Bone marrow aspirate smear. 250 by 250 pixels: 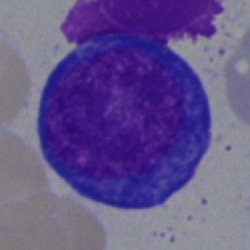

Classification — nucleated red cell.